100× objective, oil immersion. Peripheral blood smear. Single-cell crop.
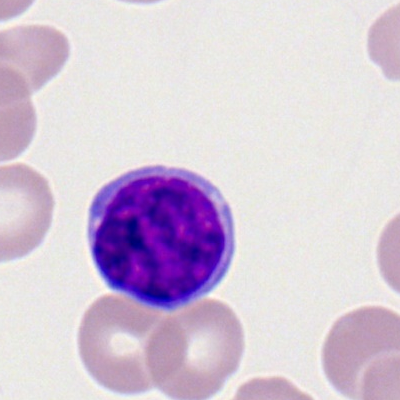
Specimen: peripheral blood film.
Classification: typical lymphocyte.
Lineage: lymphoid.